Bone marrow smear · cropped around one cell.
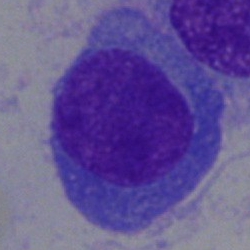
Specimen: bone marrow smear.
Cell: plasmacyte.
Lineage: lymphoid.